Bone marrow aspirate smear
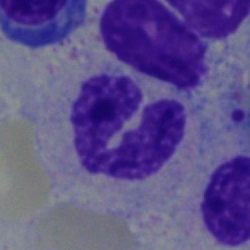

Band neutrophil.